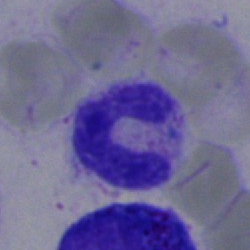
Polymorphonuclear neutrophil.